Bone marrow smear.
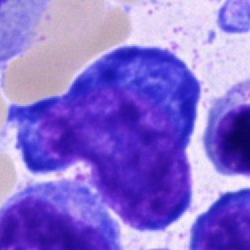 Pronormoblast.